Cropped around one cell. Bone marrow smear. Brightfield microscopy, 40× oil immersion:
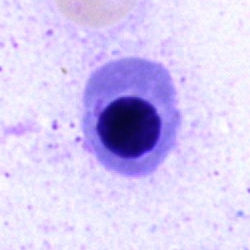Cell = nucleated red blood cell.